Bone marrow smear; May-Grünwald-Giemsa stain.
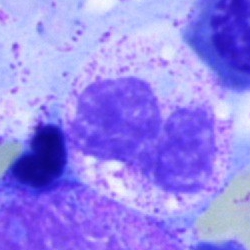 This is a neutrophil (segmented).